Cropped around one cell; 250 by 250 pixels; bone marrow aspirate smear
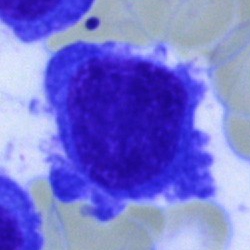Plasma cell.